Brightfield microscopy, 40× oil immersion · bone marrow smear: 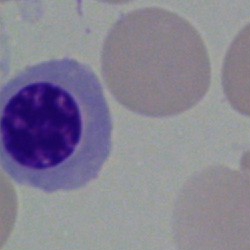 The cell type is normoblast.